Bone marrow smear
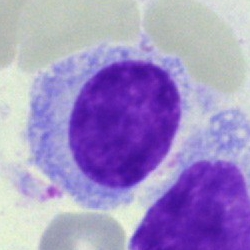{"cell_type": "hairy cell"}